Bone marrow aspirate smear
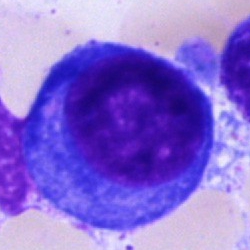
Cell type = proerythroblast.